Bone marrow aspirate smear. 250×250
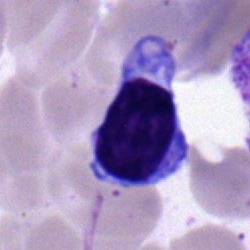

{"cell_type": "lymphocyte", "lineage": "lymphoid"}